Bone marrow aspirate smear:
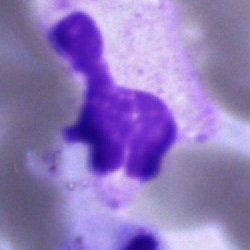

Cell: neutrophil (segmented).